Bone marrow aspirate smear — 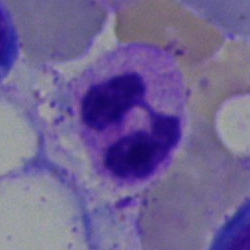
Segmented neutrophil.